Bone marrow smear: 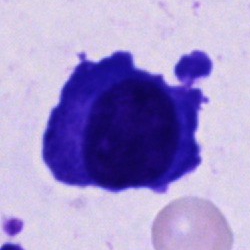

Classification: plasmacyte.